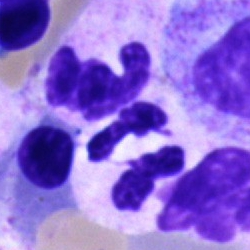 Specimen: bone marrow smear.
Cell: polymorphonuclear neutrophil.
Lineage: myeloid.